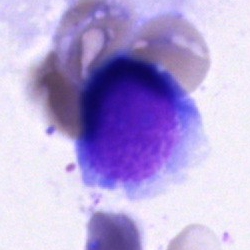An artefact on a bone marrow smear.